Bone marrow aspirate smear. May-Grünwald-Giemsa/Pappenheim stain. Brightfield, 40× oil-immersion objective — 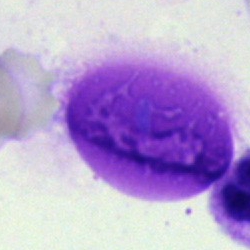

Cell at the center identified as an artifact.